Bone marrow smear.
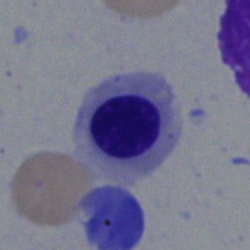

Q: What type of cell is this?
A: An erythroblast.